Bone marrow aspirate smear — 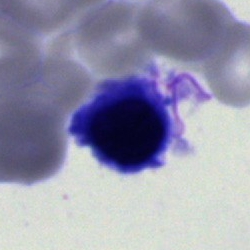
Q: Identify the cell.
A: An erythroblast.